250×250 · field centered on one cell · bone marrow aspirate smear.
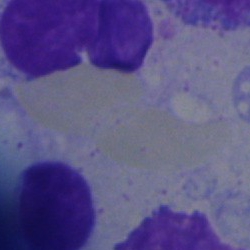

This is an artifact.